Bone marrow aspirate smear · 250×250:
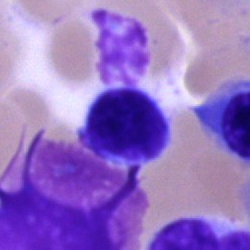Cell at the center identified as an artifact.